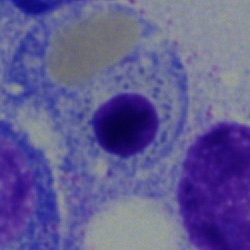

Q: What cell is this?
A: Nucleated red blood cell.